Bone marrow smear.
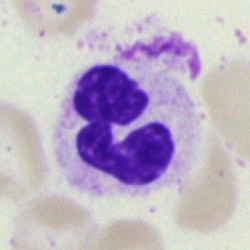 Cell — neutrophil (segmented).